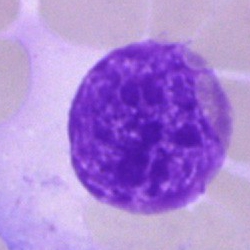

An artifact.